Bone marrow aspirate smear. Field centered on one cell
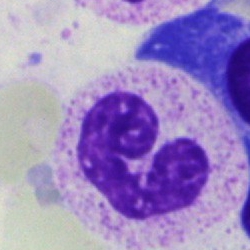

This is a segmented neutrophil.